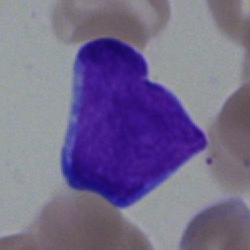 Single-cell crop from a bone marrow smear: blast.